Bone marrow smear
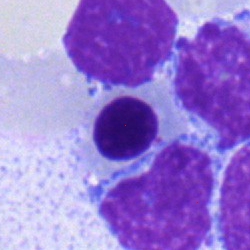 Morphology consistent with a nucleated red cell.